Bone marrow smear — 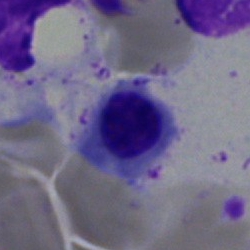

Specimen: bone marrow aspirate smear.
Morphological class: erythroblast.